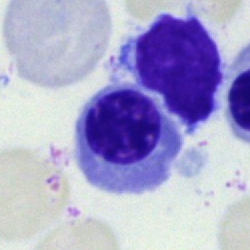 Cell type: erythroblast.